Bone marrow smear.
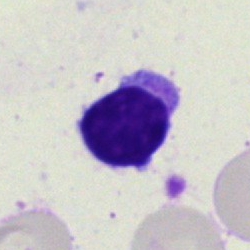 Morphology — lymphocyte.